Bone marrow smear: 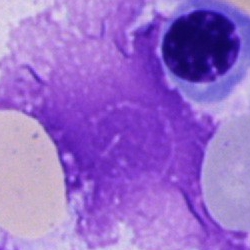

Artifact.